40× oil immersion. Bone marrow smear:
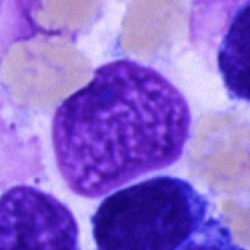 Unidentifiable cell.